Field centered on one cell; bone marrow aspirate smear
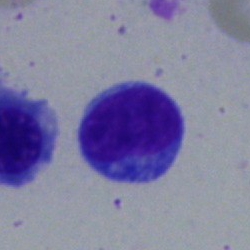This is a lymphocyte.